Bone marrow smear; single-cell crop; May-Grünwald-Giemsa/Pappenheim stain
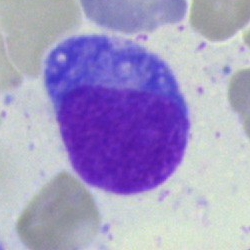This is a blast.